Bone marrow smear; May-Grünwald-Giemsa/Pappenheim stain.
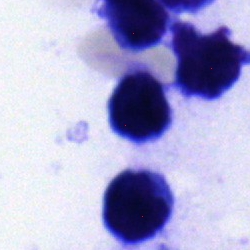

Morphology → lymphocyte.